MGG-stained; bone marrow smear: 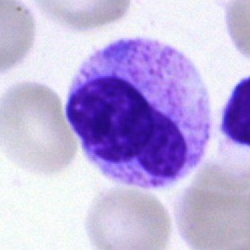Cell at the center identified as a metamyelocyte.